Field centered on one cell · 250×250 · bone marrow smear.
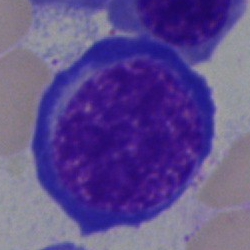

Specimen: bone marrow aspirate smear.
Classification: normoblast.